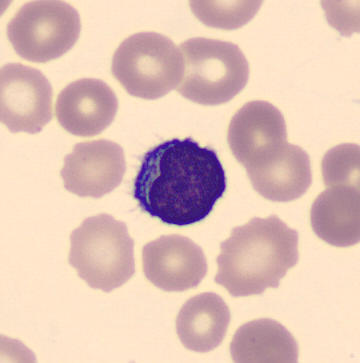Specimen: peripheral blood smear.
Cell type: lymphocyte.
Lineage: lymphoid.